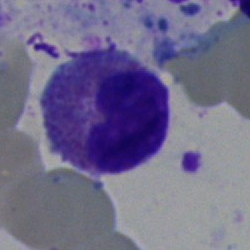
{"cell_type": "eosinophilic granulocyte"}